Bone marrow smear — 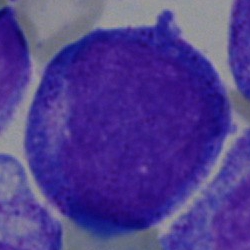Q: What type of cell is this?
A: This is a progranulocyte.